250×250 px; bone marrow aspirate smear; cell of interest centered in the field — 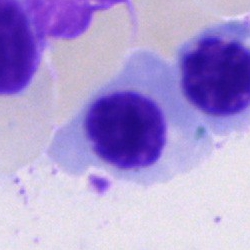

Cell: nucleated red cell.